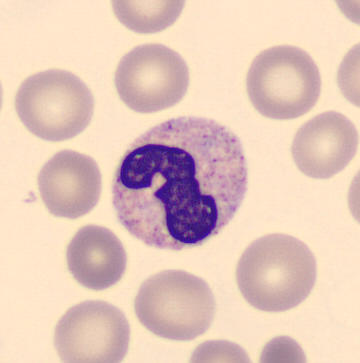
Q: What is shown here?
A: It is a neutrophil (band).